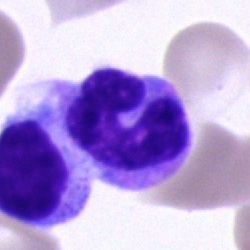 Cell at the center identified as a monocyte.